Bone marrow smear — 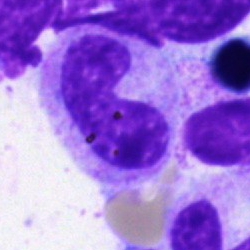
Classification: band neutrophil.